Bone marrow smear. 40× oil immersion — 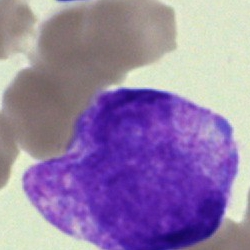 Q: What is the morphological classification of this cell?
A: A blast.